May-Grünwald-Giemsa/Pappenheim stain; bone marrow smear: 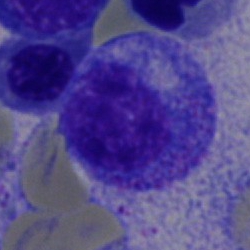
Specimen: bone marrow smear.
Classification: progranulocyte.